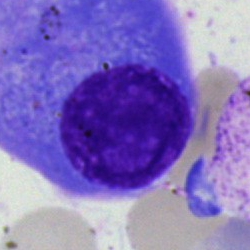

Specimen: bone marrow aspirate smear.
Cell type: plasma cell.